May-Grünwald-Giemsa/Pappenheim stain. Bone marrow aspirate smear. 40× oil immersion
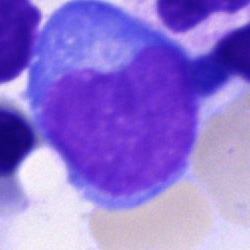 A blast.